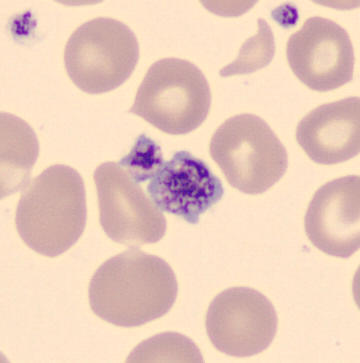Morphological class = thrombocyte.